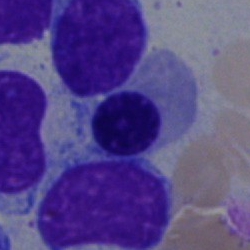 Bone marrow smear showing a nucleated red cell.